250×250 px; single-cell crop; bone marrow aspirate smear.
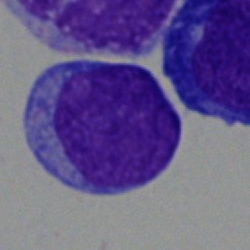

A blast cell.